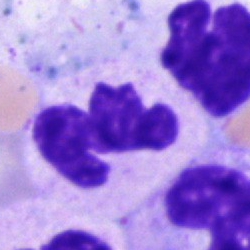 Morphology — polymorphonuclear neutrophil.